Bone marrow smear. Field centered on one cell: 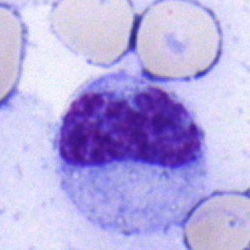 This is a stab cell.